Bone marrow smear
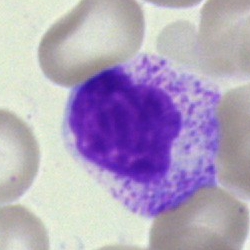
Showing a myelocyte.